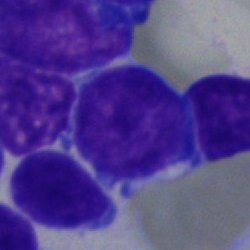 The cell is blast.